Bone marrow smear.
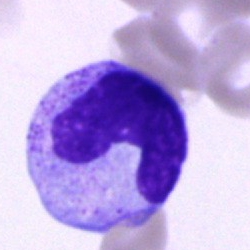

Cell type: neutrophil (band).